Peripheral blood film.
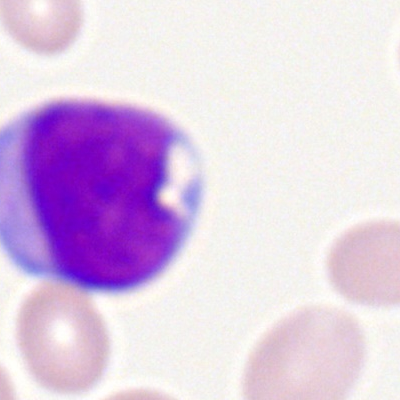 Q: What is the morphological classification of this cell?
A: It is a myeloid blast.